Peripheral blood smear · 400 by 400 pixels:
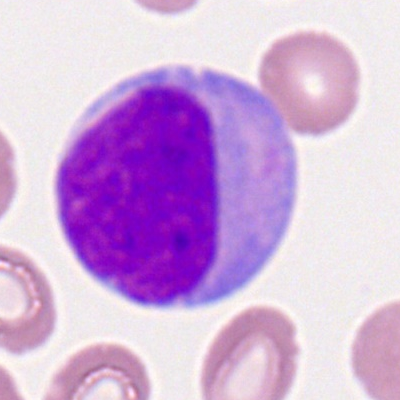 Morphological class = myeloid blast.